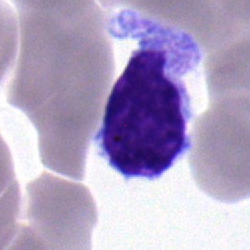 Lymphocyte.